Bone marrow smear — 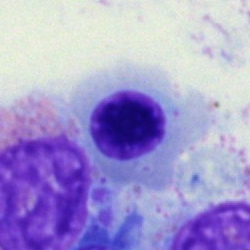Q: Identify the cell.
A: It is a nucleated red blood cell.